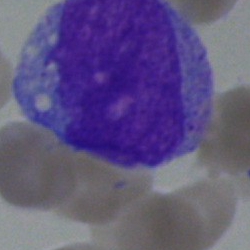 This is a blast.